Bone marrow aspirate smear — 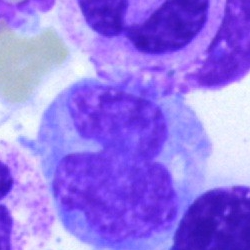

Impression — monocyte.